Image size 250×250. Bone marrow aspirate smear.
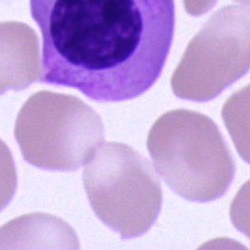
Classification: unidentifiable cell.